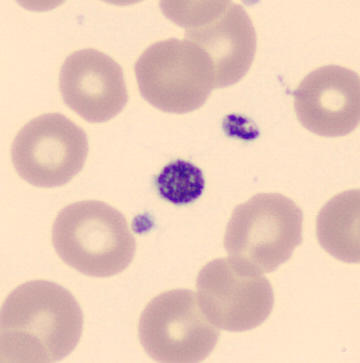
Morphological class — thrombocyte.